Bone marrow smear — 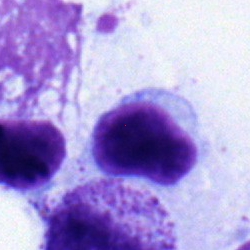
Specimen: bone marrow smear.
Classification: lymphocyte.